Peripheral blood film:
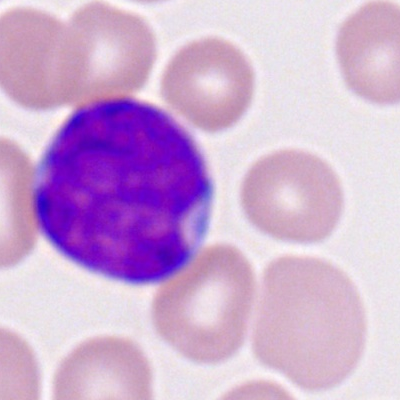Q: What is shown here?
A: Myeloid blast.